Bone marrow aspirate smear:
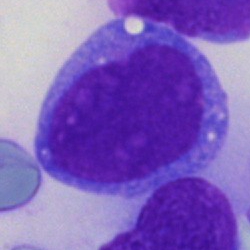{"cell_type": "blast cell"}